Bone marrow aspirate smear · brightfield microscopy, 40× oil immersion · Pappenheim-stained.
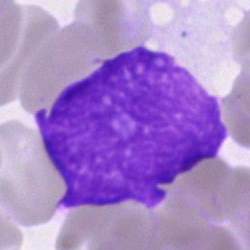Cell at the center identified as an artefact.